Bone marrow aspirate smear: 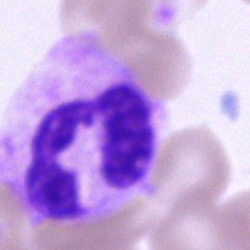

Morphology → neutrophil (segmented).